Bone marrow aspirate smear; 250×250.
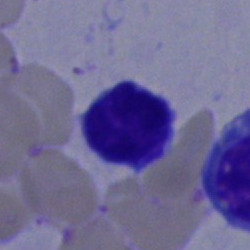

Specimen: bone marrow aspirate smear.
Morphological class: lymphocyte.